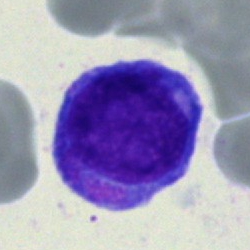Q: What is the morphological classification of this cell?
A: This is a blast cell.